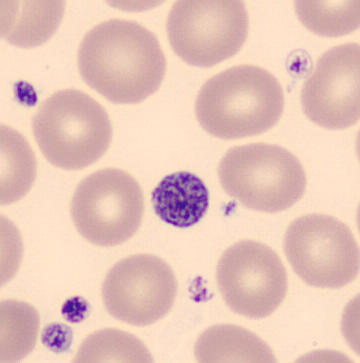From a peripheral blood smear: a platelet (thrombocyte).